May-Grünwald-Giemsa/Pappenheim stain. Bone marrow aspirate smear:
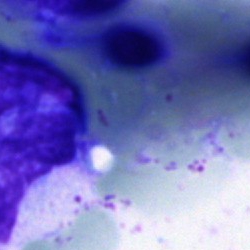
An artefact.